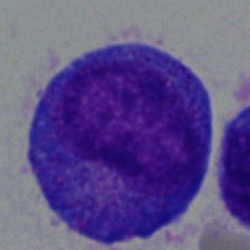
{"cell_type": "promyelocyte", "lineage": "myeloid"}